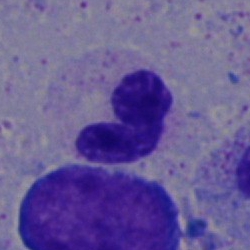
Morphology consistent with a polymorphonuclear neutrophil.